Bone marrow aspirate smear.
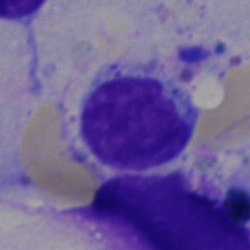

Showing a lymphocyte.